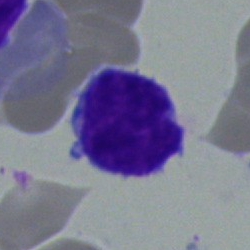The cell type is lymphocyte.